250 by 250 pixels. Field centered on one cell. Bone marrow aspirate smear.
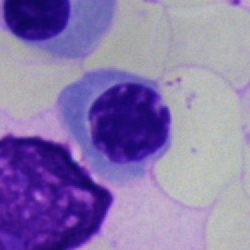
A nucleated red cell.